Bone marrow aspirate smear. 250×250 px
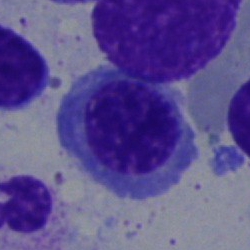

Q: What is the morphological classification of this cell?
A: This is a normoblast.